250 by 250 pixels · bone marrow smear.
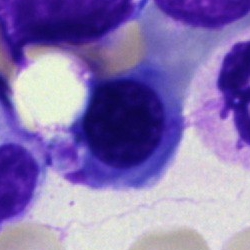A normoblast.